Bone marrow smear: 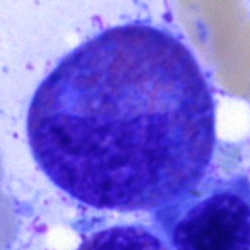 Morphological class = eosinophil.